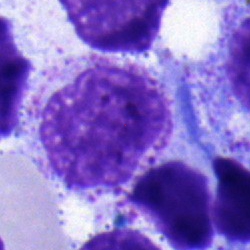Morphology → myelocyte.